Bone marrow aspirate smear; May-Grünwald-Giemsa stain: 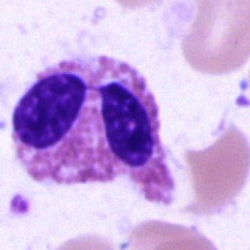Morphological class — eosinophilic granulocyte.